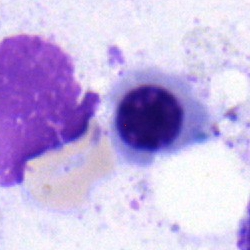Bone marrow aspirate smear, cell at the center — nucleated red cell.